Single-cell crop; peripheral blood smear:
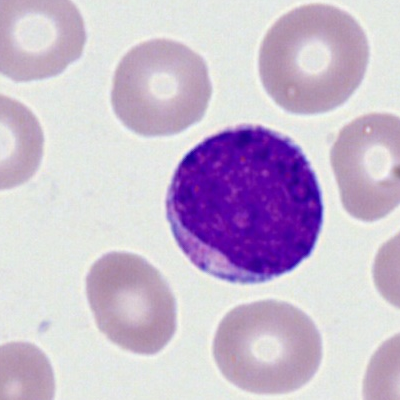 This is a myeloblast.